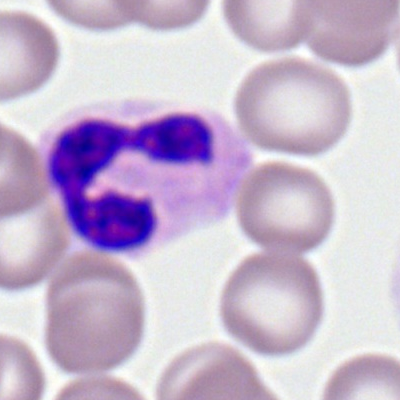
Cell type = segmented neutrophil.